Peripheral blood smear · cell of interest centered in the field — 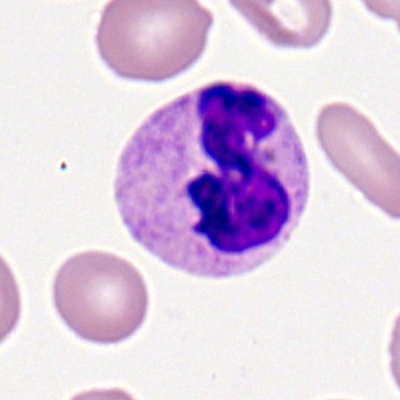

Segmented neutrophil.